May-Grünwald-Giemsa/Pappenheim stain; bone marrow aspirate smear.
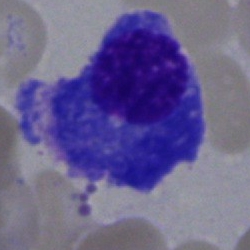
Classification: plasmacyte.